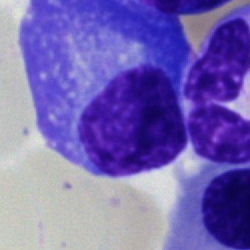Morphology consistent with a plasma cell.